Bone marrow smear. Single-cell crop. May-Grünwald-Giemsa/Pappenheim stain — 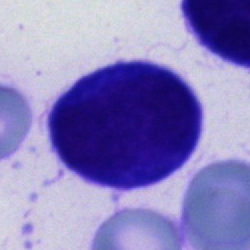 Q: Which cell type is shown here?
A: This is an unidentifiable cell.